Bone marrow aspirate smear
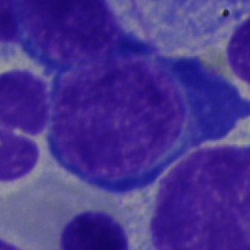
A proerythroblast.